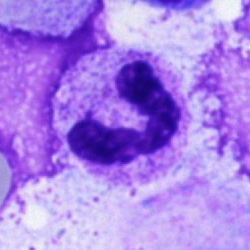

Specimen: bone marrow aspirate smear.
Morphological class: neutrophil (segmented).